40× oil immersion · bone marrow smear.
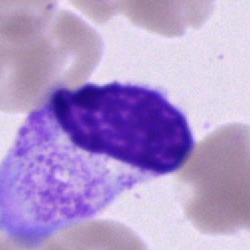 Specimen: bone marrow smear.
Cell type: myelocyte.
Lineage: myeloid.